Bone marrow smear:
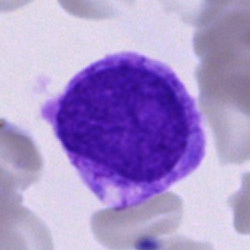 Cell — unidentifiable cell.